Bone marrow smear
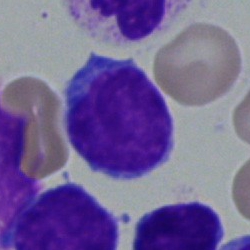

Cell type = lymphocyte.